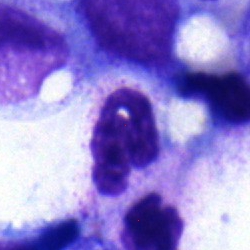Cell at the center identified as a neutrophil (segmented).